Bone marrow smear; Pappenheim-stained
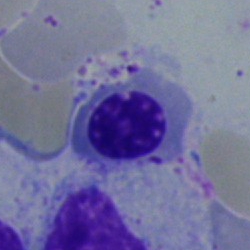 Q: Identify the cell.
A: It is a nucleated red cell.